40× objective, oil immersion; bone marrow smear.
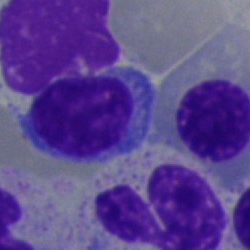 Impression — lymphocyte.